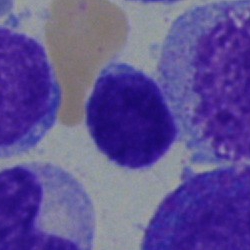 This is a lymphocyte.